Bone marrow aspirate smear: 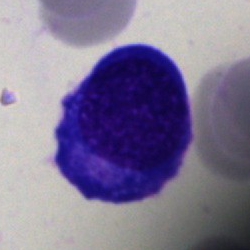Morphology — erythroblast.